Bone marrow smear: 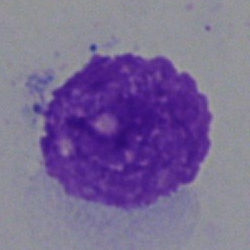 Specimen: bone marrow smear.
Morphological class: artifact.